May-Grünwald-Giemsa/Pappenheim stain · bone marrow aspirate smear.
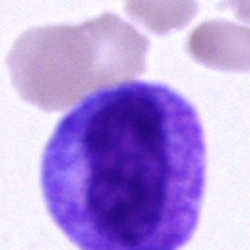
Cell — promyelocyte.